Cropped around one cell. Bone marrow aspirate smear.
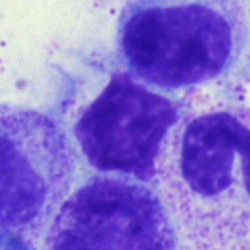Q: What is shown here?
A: An unidentifiable cell.